May-Grünwald-Giemsa/Pappenheim stain; bone marrow aspirate smear; brightfield, 40× oil-immersion objective.
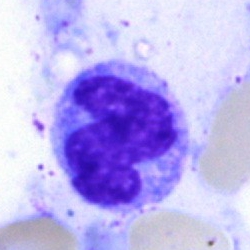

Q: What cell is this?
A: A monocyte.